Bone marrow smear: 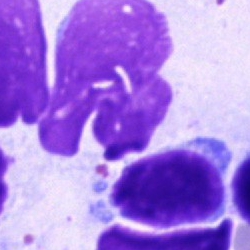 Specimen: bone marrow aspirate smear.
Morphological class: lymphocyte.